Bone marrow smear. Cell of interest centered in the field.
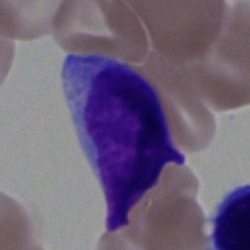Classification = blast cell.